Bone marrow aspirate smear: 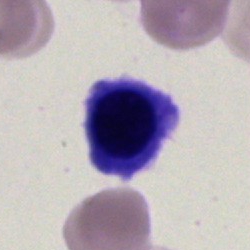 This is an erythroblast.